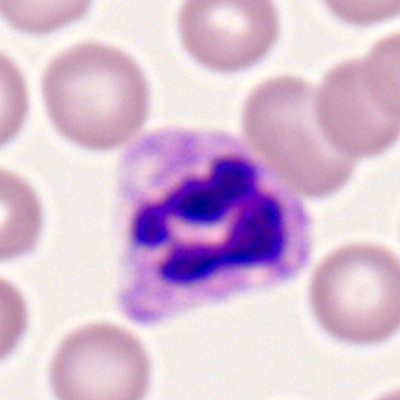 Specimen: peripheral blood film.
Classification: neutrophil (segmented).